Bone marrow aspirate smear: 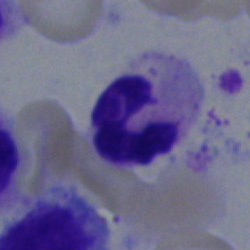 The cell shown is a polymorphonuclear neutrophil.